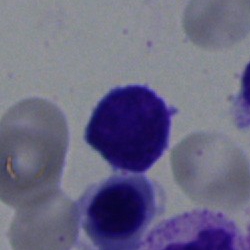 A lymphocyte.